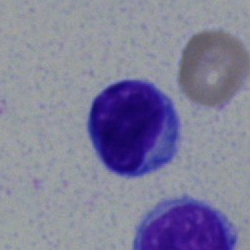Impression — lymphocyte.